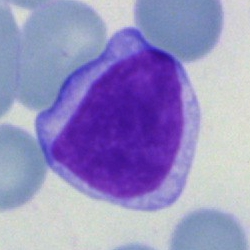
An immature lymphocyte on a bone marrow smear.